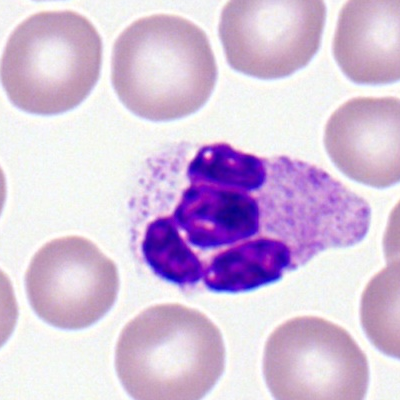The cell is polymorphonuclear neutrophil.